Bone marrow smear.
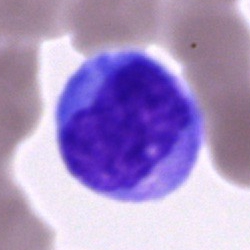
Morphological class: monocyte.